Bone marrow aspirate smear. 250 by 250 pixels. Pappenheim-stained:
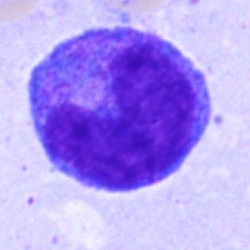

Cell — promyelocyte.